Bone marrow aspirate smear — 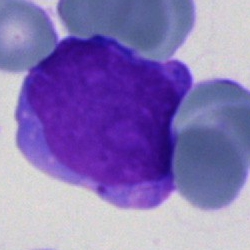Impression — blast cell.